Bone marrow aspirate smear:
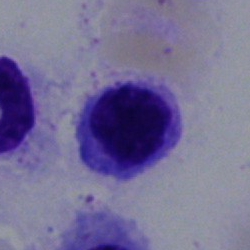

Cell type — erythroblast.